250×250 · 40× objective, oil immersion · bone marrow smear: 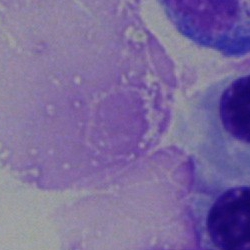

Showing an artefact.